Bone marrow aspirate smear; cell of interest centered in the field.
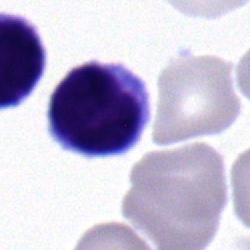 Impression → lymphocyte.